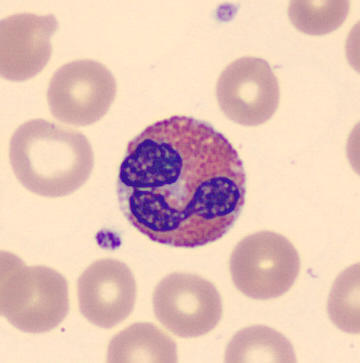The cell is eosinophilic granulocyte.
360×363 px. Peripheral blood film.